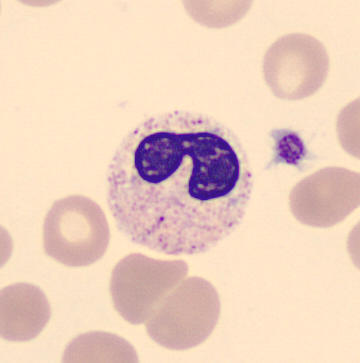Image: Peripheral blood film. Band-form neutrophil.